Pappenheim-stained · bone marrow smear · cell of interest centered in the field:
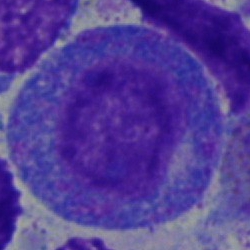

Morphology → progranulocyte.